Bone marrow smear · 40× objective, oil immersion.
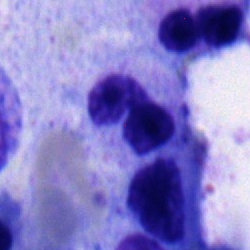Specimen: bone marrow aspirate smear.
Morphological class: segmented neutrophil.
Lineage: myeloid.